CellaVision DM96 digital cell image · peripheral blood smear
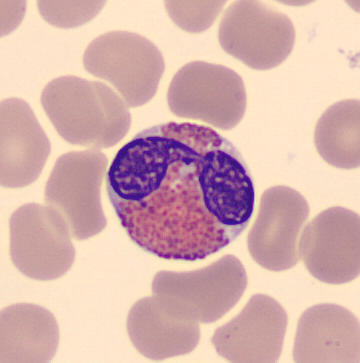

Q: What cell is this?
A: It is an eosinophil.